Bone marrow aspirate smear:
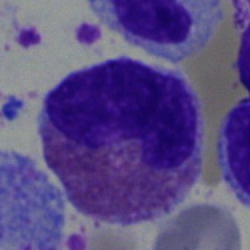

Q: What cell is this?
A: Eosinophil.